Cell of interest centered in the field. 250×250 px. Bone marrow smear
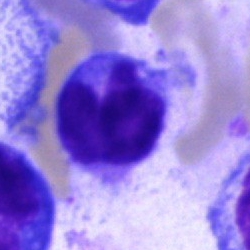Lymphocyte.